Bone marrow smear. Field centered on one cell: 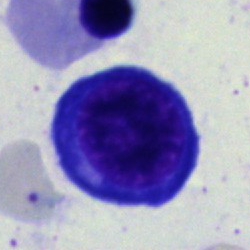
Q: Identify the cell.
A: A nucleated red cell.